Bone marrow smear
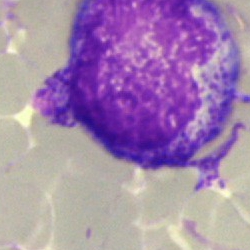
This is a promyelocyte.